Bone marrow aspirate smear
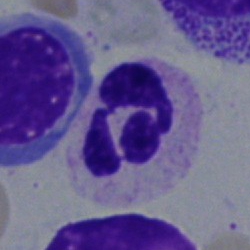
Impression → polymorphonuclear neutrophil.